Bone marrow aspirate smear
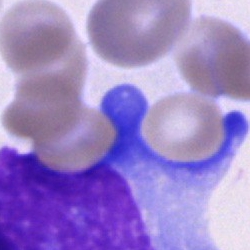 The cell shown is an artefact.